Bone marrow smear:
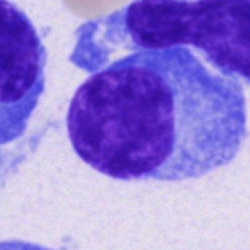Plasmacyte.